Bone marrow aspirate smear: 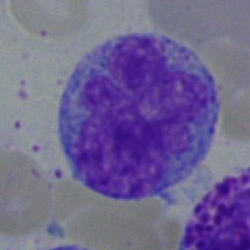

{"cell_type": "monocyte", "lineage": "myeloid"}